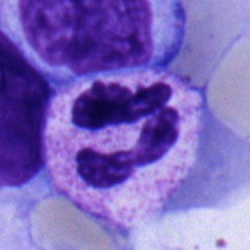 Cell: neutrophil (segmented).